Brightfield microscopy, 40× oil immersion · bone marrow aspirate smear: 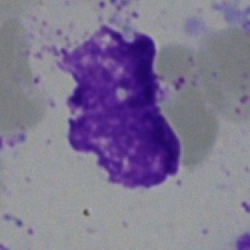
Q: What is shown here?
A: Artifact.